MGG-stained · image size 250×250 · bone marrow aspirate smear.
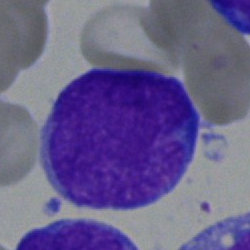
Q: What is shown here?
A: It is a blast cell.